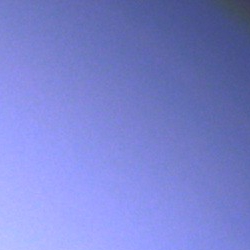

Bone marrow aspirate smear, cell at the center — artefact.